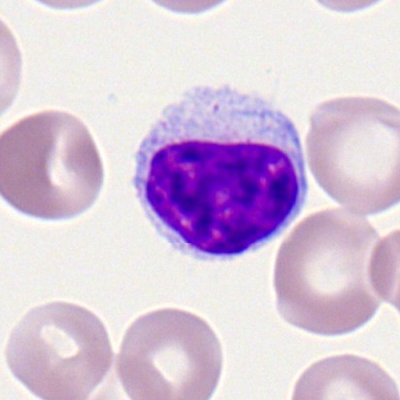A lymphocyte.